250×250 px · bone marrow smear · May-Grünwald-Giemsa/Pappenheim stain: 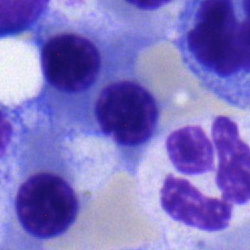Specimen: bone marrow smear.
Classification: erythroblast.
Lineage: erythroid.